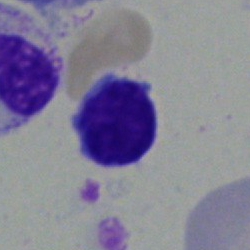 {"cell_type": "lymphocyte", "lineage": "lymphoid"}